Peripheral blood smear:
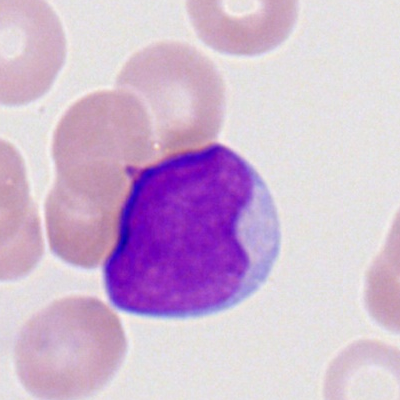 Cell type: myeloid blast.